Brightfield microscopy, 40× oil immersion; bone marrow smear; image size 250×250 — 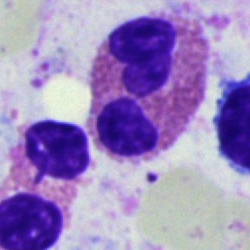

Cell at the center identified as an eosinophilic granulocyte.